Bone marrow smear.
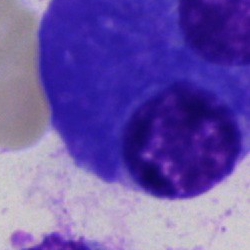
Classification — plasma cell.